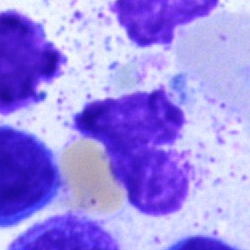 {"cell_type": "artifact"}